Bone marrow aspirate smear
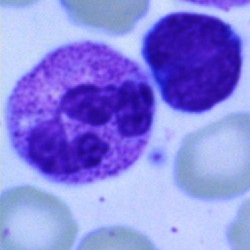Showing a neutrophil (segmented).